Bone marrow aspirate smear.
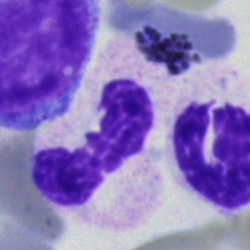Cell at the center identified as a neutrophil (segmented).